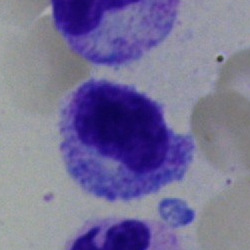 Q: Identify the cell.
A: Neutrophil (segmented).